Bone marrow smear:
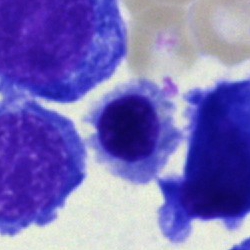

Erythroblast.